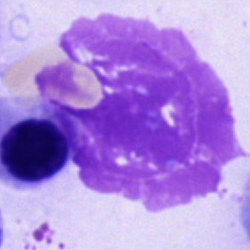
Q: What is shown here?
A: An artifact.